Bone marrow aspirate smear — 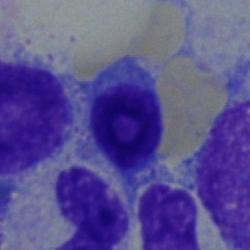Morphological class — nucleated red cell.